Bone marrow aspirate smear — 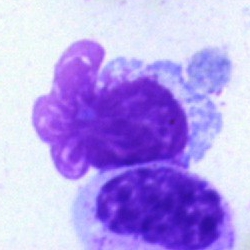Q: What is shown here?
A: Artefact.